Brightfield microscopy, 40× oil immersion. Bone marrow aspirate smear: 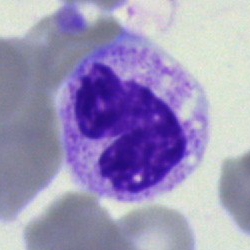

Q: What cell is this?
A: Neutrophil (band).